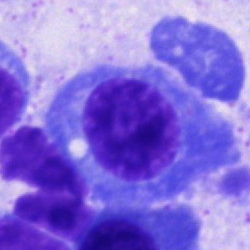
This is a plasmacyte.